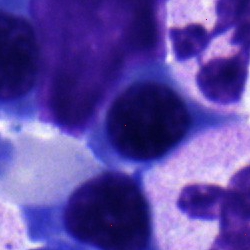
Bone marrow aspirate smear, cell at the center — erythroblast.